Peripheral blood film · single-cell crop · 100× objective, oil immersion
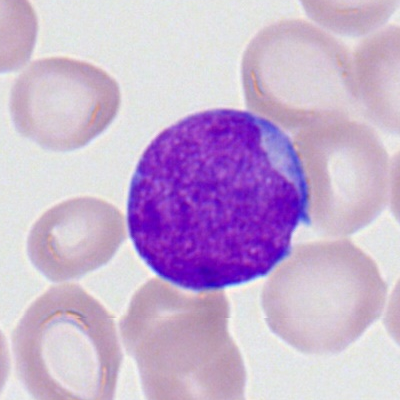

A myeloblast.